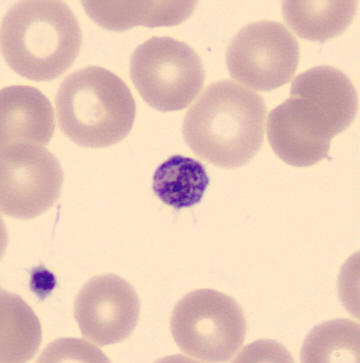 Classification — thrombocyte.